Bone marrow aspirate smear: 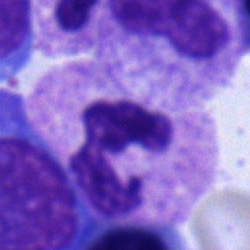
Specimen: bone marrow aspirate smear.
Cell: segmented neutrophil.